Bone marrow aspirate smear. Brightfield microscopy, 40× oil immersion — 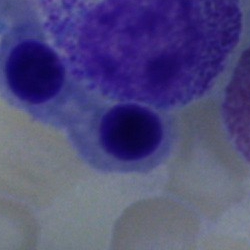An erythroblast.